Bone marrow smear. 250 by 250 pixels: 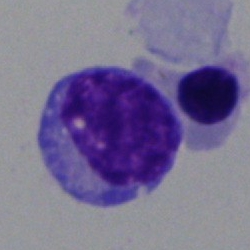

Cell — blast.